400×400 px; peripheral blood smear.
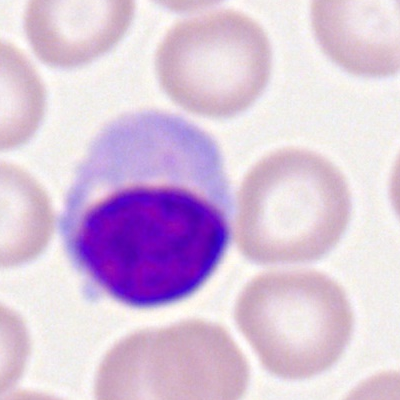{"cell_type": "lymphocyte", "lineage": "lymphoid"}